Bone marrow aspirate smear: 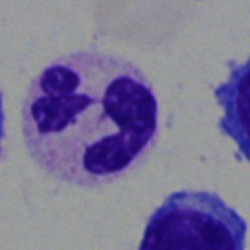 Showing a segmented neutrophil.